Bone marrow smear: 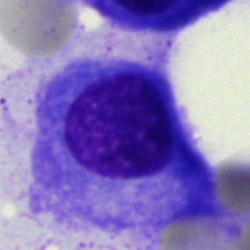The morphological class is plasmacyte.